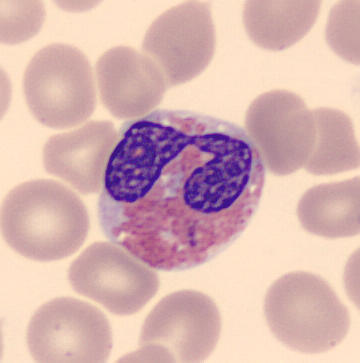The cell shown is an eosinophilic granulocyte. Acquisition: Peripheral blood film.